Bone marrow aspirate smear:
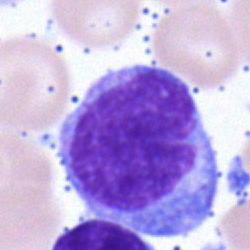 The cell type is monocyte.